Bone marrow aspirate smear: 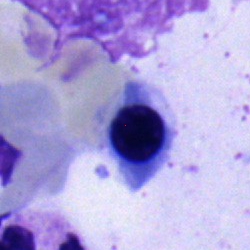 A nucleated red cell.